Bone marrow aspirate smear: 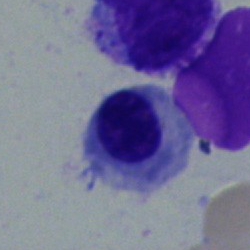 Classification — nucleated red blood cell.